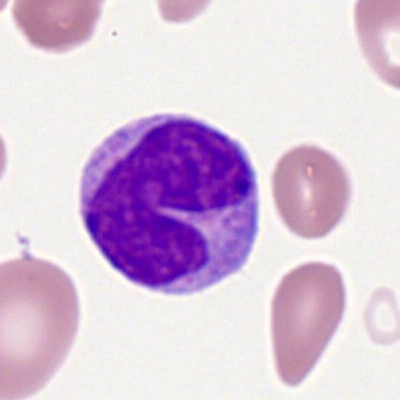

A monocyte.